Bone marrow smear
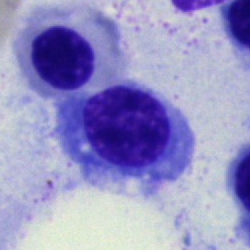

The cell is nucleated red blood cell.